250 by 250 pixels. Bone marrow aspirate smear — 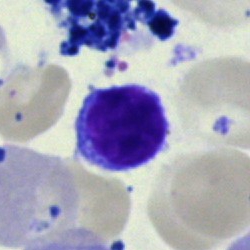Showing a lymphocyte.